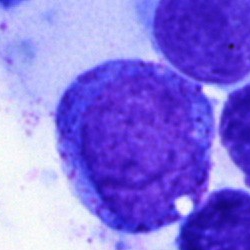
Q: What is the morphological classification of this cell?
A: A progranulocyte.